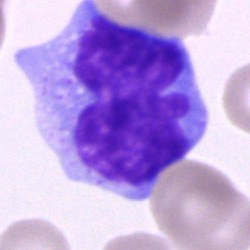

Q: Identify the cell.
A: Monocyte.